Bone marrow smear; 250 by 250 pixels — 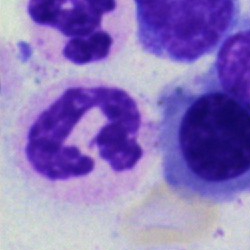
The cell type is segmented neutrophil.